Bone marrow aspirate smear:
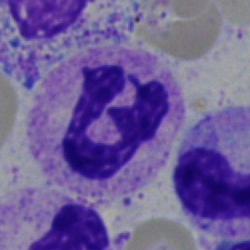 Q: What type of cell is this?
A: This is a neutrophil (segmented).